250×250 px · bone marrow smear · brightfield microscopy, 40× oil immersion — 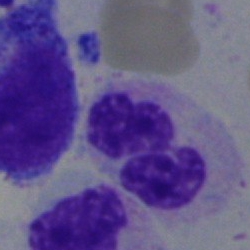
Cell = polymorphonuclear neutrophil.